Bone marrow aspirate smear: 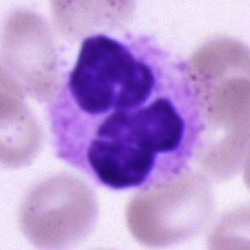
Cell at the center identified as a neutrophil (segmented).